Peripheral blood film.
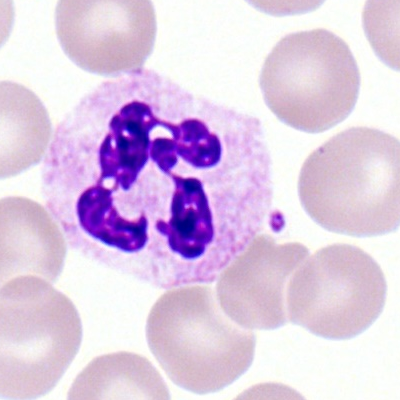Impression → neutrophil (segmented).